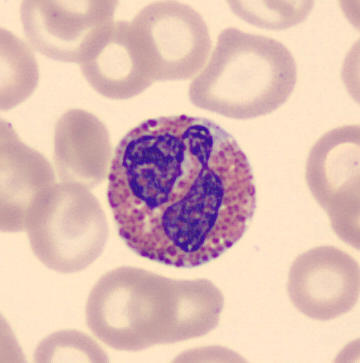Image: MGG-stained. Specimen: peripheral blood film.
Classification: eosinophilic granulocyte.
Lineage: myeloid.